250×250 · brightfield microscopy, 40× oil immersion · bone marrow aspirate smear — 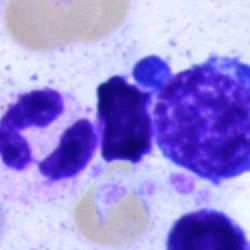

The cell shown is a polymorphonuclear neutrophil.